Bone marrow smear. Brightfield, 40× oil-immersion objective — 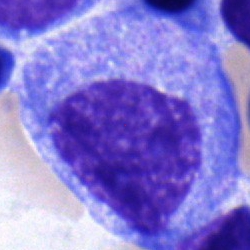
The morphological class is promyelocyte.